Bone marrow aspirate smear · image size 250×250
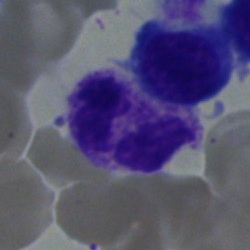 Morphology consistent with a neutrophil (segmented).